Bone marrow aspirate smear:
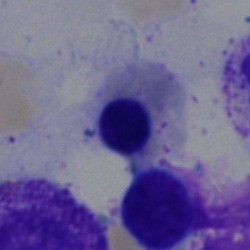Classification — nucleated red cell.